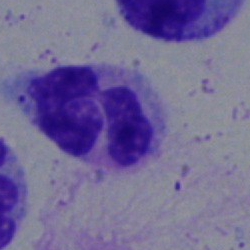

Bone marrow smear showing a polymorphonuclear neutrophil.